Pappenheim-stained. Bone marrow aspirate smear.
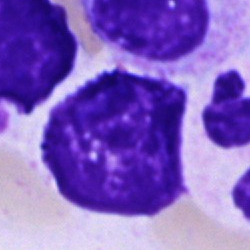 An unidentifiable cell.